Bone marrow aspirate smear.
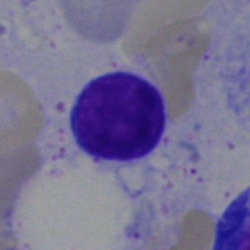

Q: What is the morphological classification of this cell?
A: This is a lymphocyte.